Bone marrow smear — 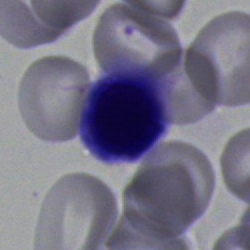
Showing an erythroblast.